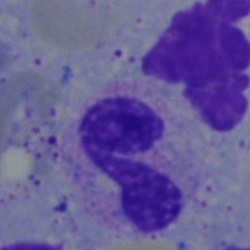
Impression → neutrophil (segmented).